40× oil immersion · bone marrow smear — 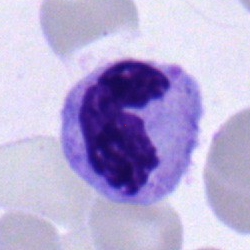Specimen: bone marrow smear.
Classification: stab cell.
Lineage: myeloid.